250 by 250 pixels; bone marrow smear.
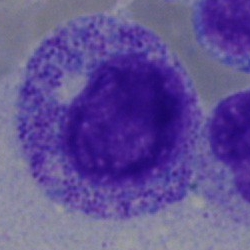 {"cell_type": "progranulocyte", "lineage": "myeloid"}